Bone marrow smear. 250 by 250 pixels.
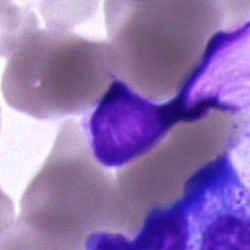Q: What is shown here?
A: An artifact.